Bone marrow smear
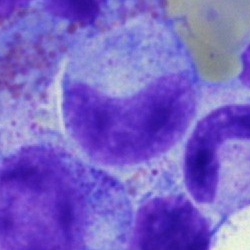

Specimen: bone marrow aspirate smear.
Cell: metamyelocyte.
Lineage: myeloid.